Bone marrow smear · 250×250 px · 40× oil immersion.
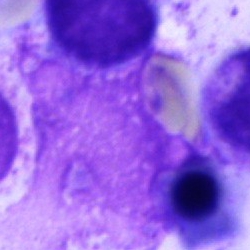
An artifact.